Bone marrow aspirate smear
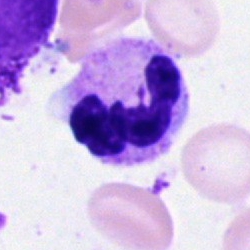 Specimen: bone marrow smear.
Classification: neutrophil (segmented).
Lineage: myeloid.